Bone marrow smear; 250×250
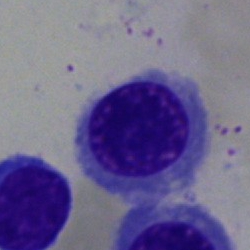 Morphological class: erythroblast.